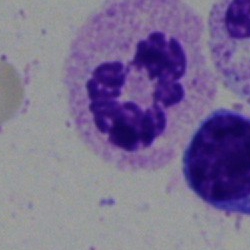
Cell at the center identified as a segmented neutrophil.